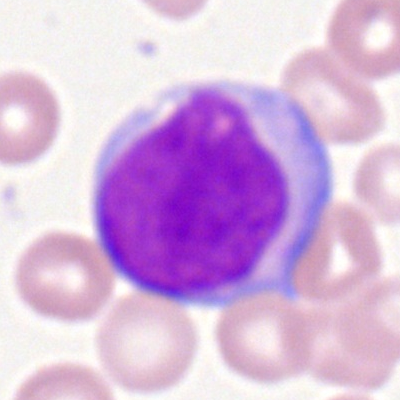

This is a myeloblast.